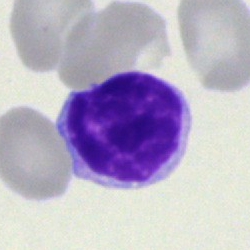
The cell shown is a lymphocyte.